Bone marrow smear. Cropped around one cell. May-Grünwald-Giemsa/Pappenheim stain.
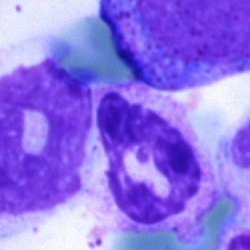
This is a polymorphonuclear neutrophil.